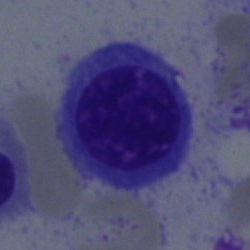 Q: What type of cell is this?
A: It is an erythroblast.